Brightfield, 40× oil-immersion objective; May-Grünwald-Giemsa stain; bone marrow aspirate smear — 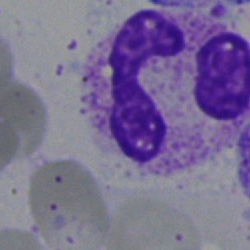
Morphological class — artifact.